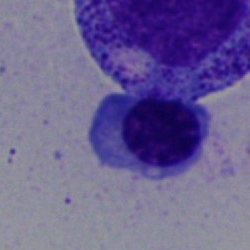

Morphological class — normoblast.